Field centered on one cell; bone marrow smear — 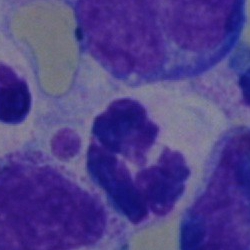

Neutrophil (segmented).